Bone marrow smear
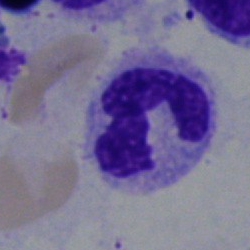

Morphological class: polymorphonuclear neutrophil.